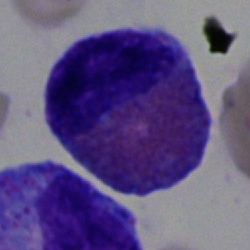 Cell: eosinophil.